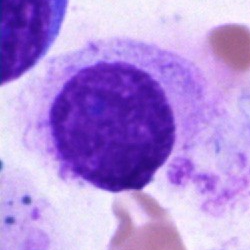

This is a plasma cell.